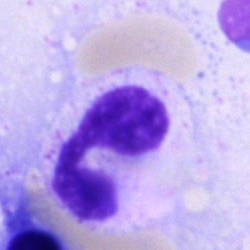 Specimen: bone marrow smear.
Morphological class: segmented neutrophil.
Lineage: myeloid.